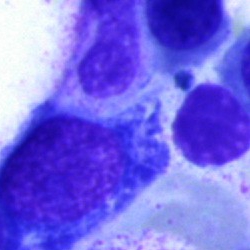
Morphology → erythroblast.